Bone marrow smear: 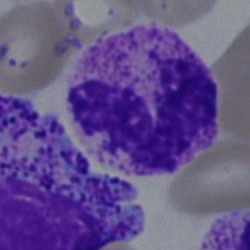Morphology consistent with a segmented neutrophil.